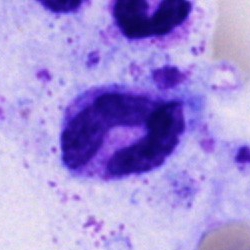

The cell type is neutrophil (band).